Field centered on one cell. Bone marrow smear
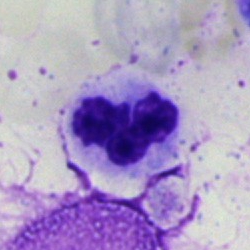
The cell shown is a neutrophil (segmented).